May-Grünwald-Giemsa/Pappenheim stain · bone marrow aspirate smear: 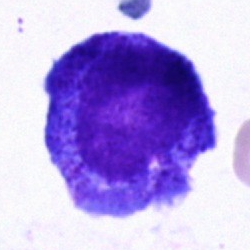Morphological class: promyelocyte.